Peripheral blood smear.
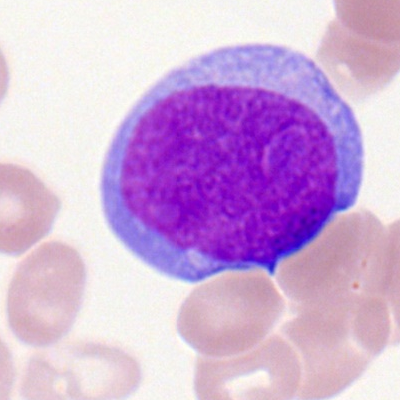

Q: What is the morphological classification of this cell?
A: Myeloblast.